Bone marrow aspirate smear.
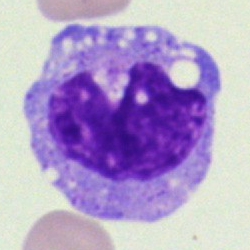 {"cell_type": "monocyte"}